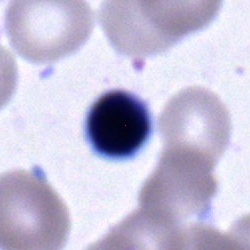
This is a lymphocyte.